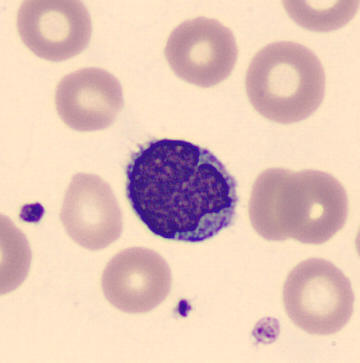
Peripheral blood film, cell at the center — lymphocyte.